Bone marrow aspirate smear: 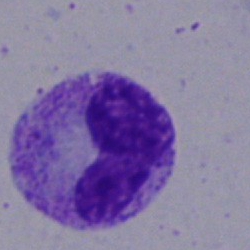

Cell type — band-form neutrophil.